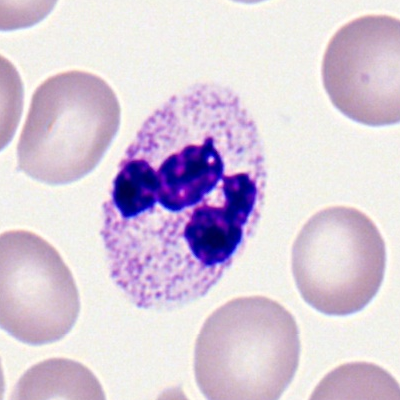 Specimen: peripheral blood smear.
Classification: segmented neutrophil.
Lineage: myeloid.